Pappenheim-stained · bone marrow smear · field centered on one cell — 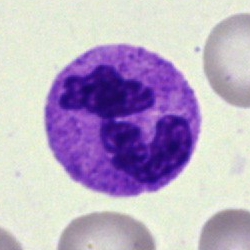Cell type — segmented neutrophil.